Bone marrow smear.
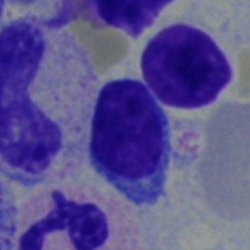 Q: Identify the cell.
A: This is a lymphocyte.